Field centered on one cell · peripheral blood film · Romanowsky stain.
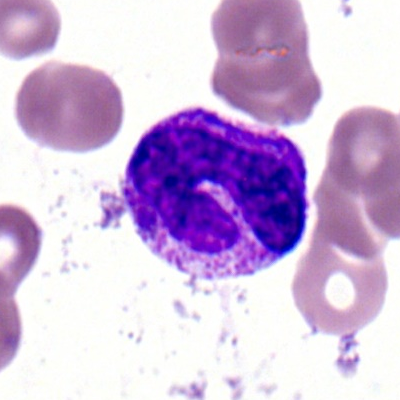Impression — segmented neutrophil.